Peripheral blood film:
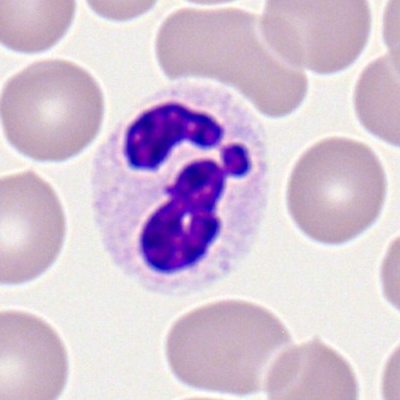Morphological class: segmented neutrophil.